Bone marrow smear — 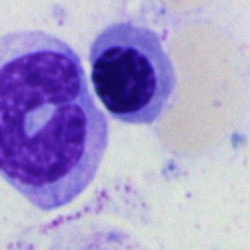 Cell: normoblast.